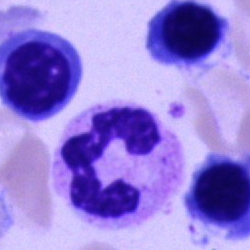
Classification = neutrophil (segmented).